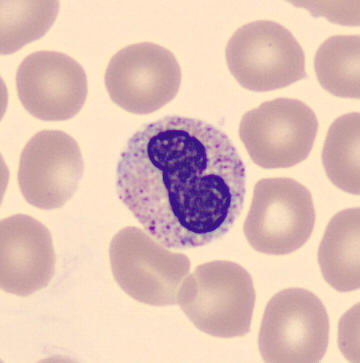Image: CellaVision DM96; MGG stain; peripheral blood smear. Q: Which cell type is shown here?
A: A band-form neutrophil.